Bone marrow aspirate smear · field centered on one cell: 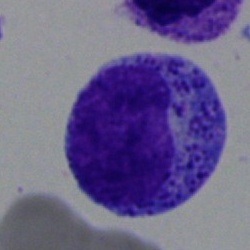 Impression → promyelocyte.